Bone marrow aspirate smear; cell of interest centered in the field; May-Grünwald-Giemsa stain:
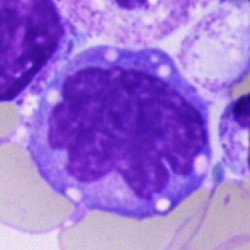 Morphology consistent with a monocyte.